Peripheral blood smear:
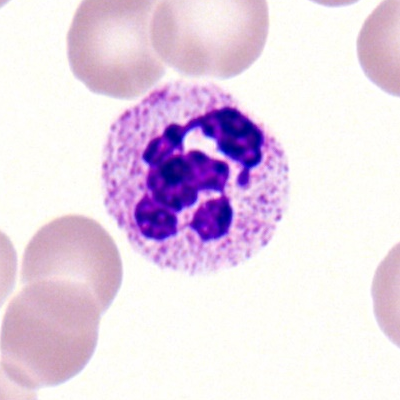 Morphology consistent with a segmented neutrophil.